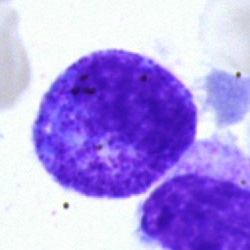
Morphology consistent with a myelocyte.